Bone marrow smear:
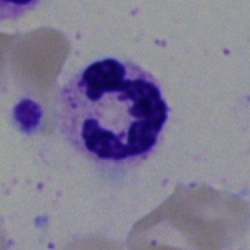 Morphology — neutrophil (segmented).